Bone marrow smear: 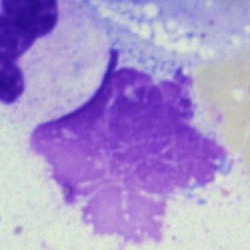 Cell = artefact.